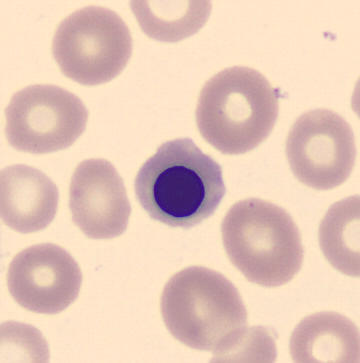Cell — normoblast.